MGG-stained · bone marrow smear
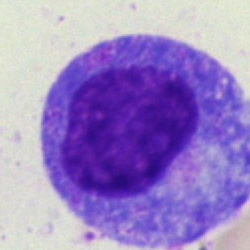

Promyelocyte.